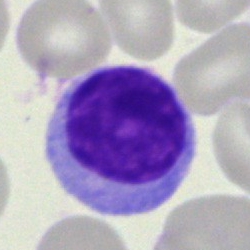

A lymphocyte.